Bone marrow aspirate smear.
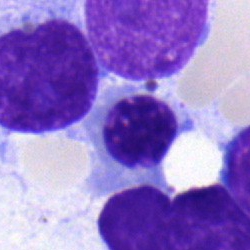 The cell type is erythroblast.